Bone marrow aspirate smear
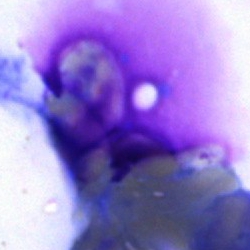An artifact.